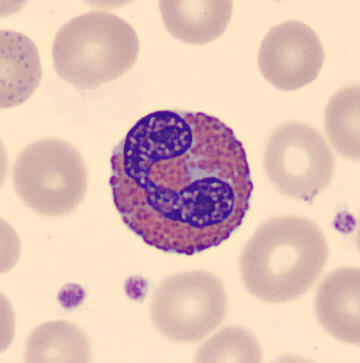

The cell shown is an eosinophil.